Bone marrow smear:
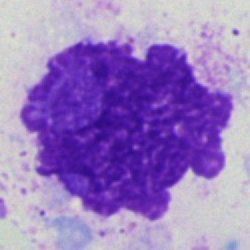 Showing an artifact.